Bone marrow smear:
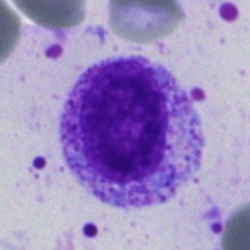

Q: What is shown here?
A: It is a myelocyte.